Bone marrow aspirate smear · image size 250×250:
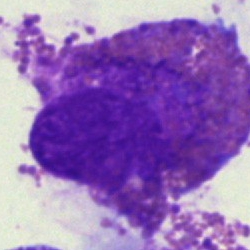
Morphological class: eosinophil.